Bone marrow smear: 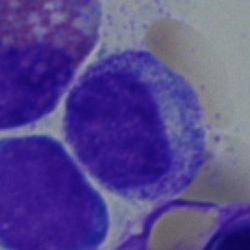 {"cell_type": "myelocyte"}